Bone marrow aspirate smear
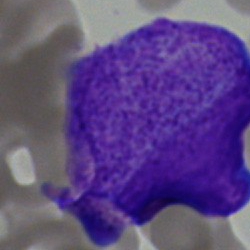Impression — blast.